40× objective, oil immersion; bone marrow aspirate smear — 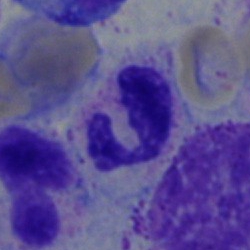 Showing a neutrophil (segmented).